40× oil immersion; bone marrow smear.
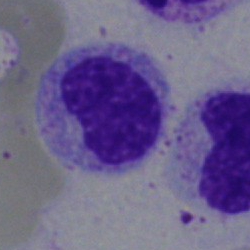Morphology consistent with a myelocyte.